Bone marrow smear: 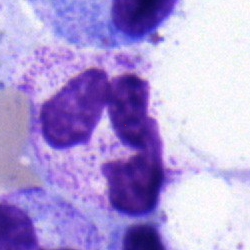Q: What cell is this?
A: A segmented neutrophil.